Image size 400×400; peripheral blood film; cell of interest centered in the field — 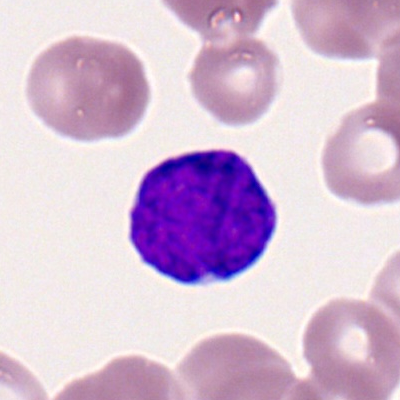Q: What is shown here?
A: It is a myeloblast.